Field centered on one cell; image size 250×250; bone marrow aspirate smear.
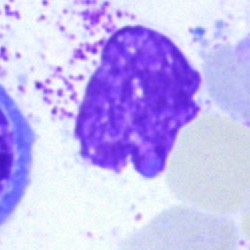

{"cell_type": "artifact"}